250×250 · bone marrow smear:
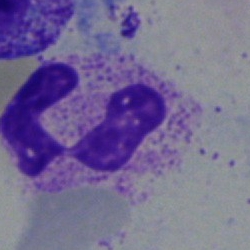 Morphology consistent with a segmented neutrophil.